Bone marrow aspirate smear.
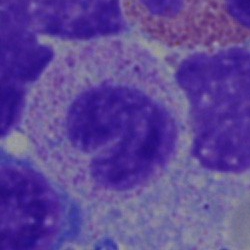Morphology consistent with a stab cell.